Bone marrow smear · single-cell crop · 250×250:
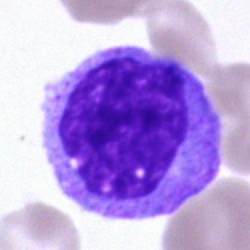

Cell: monocyte.